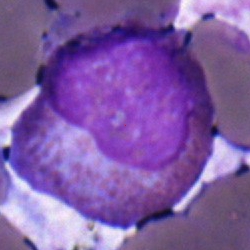
Morphological class = eosinophilic granulocyte.